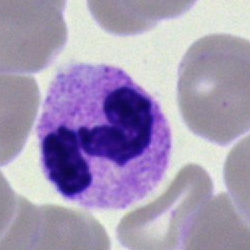
Classification — neutrophil (segmented).